Bone marrow aspirate smear:
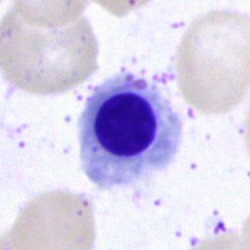The cell shown is a normoblast.